250×250 px. Cropped around one cell. Bone marrow aspirate smear: 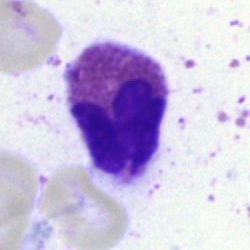

This is an eosinophil.